Bone marrow smear — 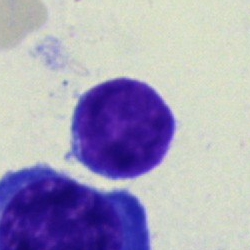

Cell at the center identified as a lymphocyte.